Bone marrow smear. 250×250. Cropped around one cell — 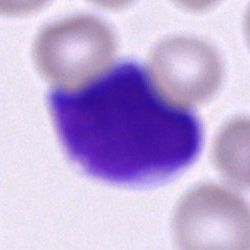 Showing an unidentifiable cell.